Bone marrow aspirate smear; 250×250 px.
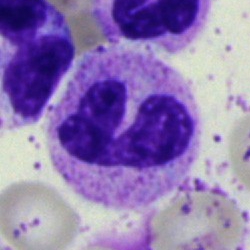

A segmented neutrophil.